Bone marrow smear.
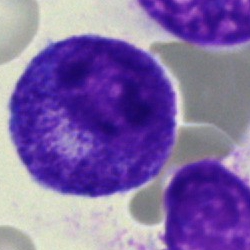 The cell is progranulocyte.